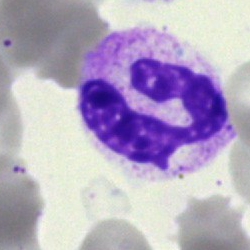This is a polymorphonuclear neutrophil.